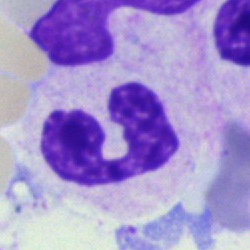

Morphology → segmented neutrophil.